Bone marrow aspirate smear:
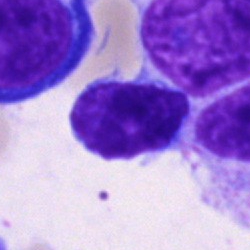Classification: lymphocyte.